Bone marrow aspirate smear: 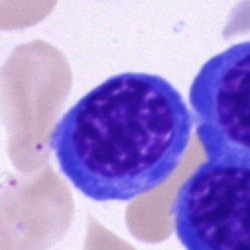 Morphological class: nucleated red blood cell.